Bone marrow aspirate smear:
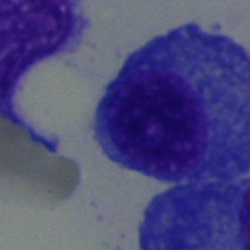 Plasmacyte.